Image size 250×250; bone marrow aspirate smear:
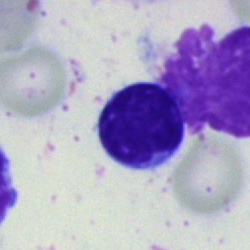
Impression — lymphocyte.